Bone marrow aspirate smear
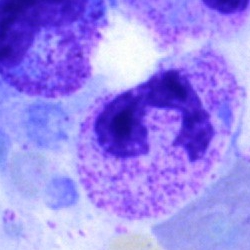
The classification is neutrophil (segmented).